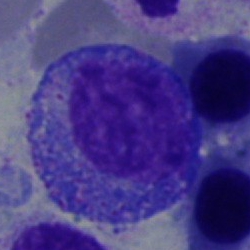

Morphology → progranulocyte.